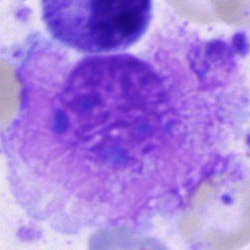 Showing an artifact.